Bone marrow smear: 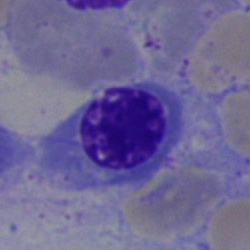

Morphology → normoblast.